Cell of interest centered in the field · Pappenheim-stained · bone marrow smear — 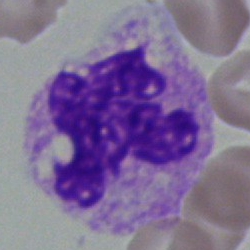 This is a neutrophil (segmented).